Bone marrow smear.
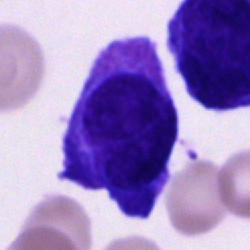 Specimen: bone marrow aspirate smear.
Cell: unidentifiable cell.